Bone marrow smear:
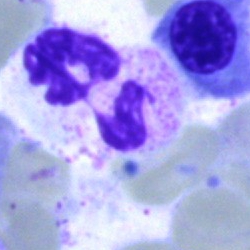The cell shown is a neutrophil (segmented).